Bone marrow smear: 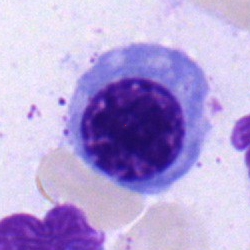
Cell type = normoblast.